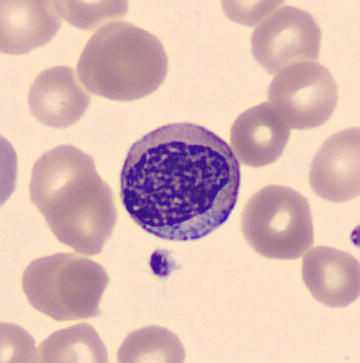

Peripheral blood film; CellaVision DM96; cropped around one cell. Morphological class: myelocyte.